Bone marrow smear. Image size 250×250
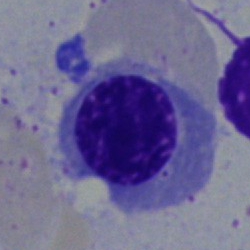
The morphological class is nucleated red blood cell.